Bone marrow smear. 250×250 — 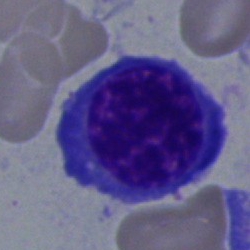 Q: Which cell type is shown here?
A: Nucleated red blood cell.